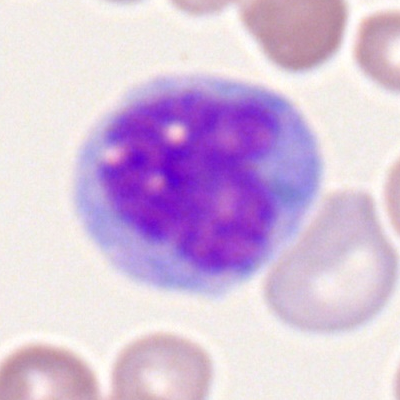

Specimen: peripheral blood film.
Cell type: monocyte.